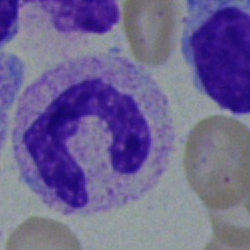Cell = stab cell.